Peripheral blood film · Romanowsky-stained:
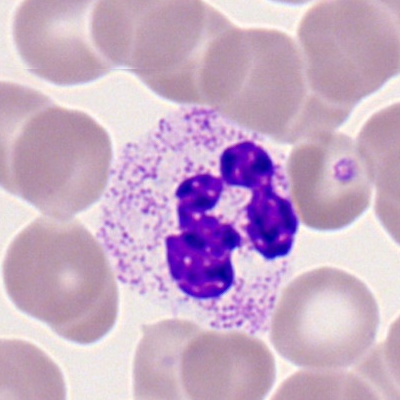Morphology consistent with a neutrophil (segmented).